Peripheral blood smear
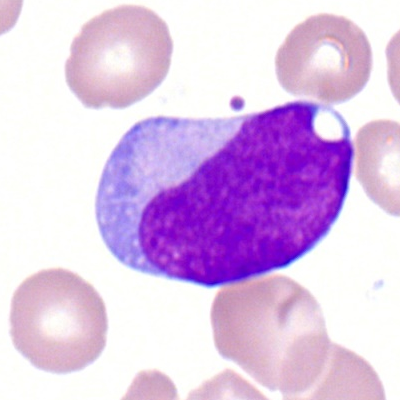This is a myeloid blast.